Bone marrow smear. Single-cell crop.
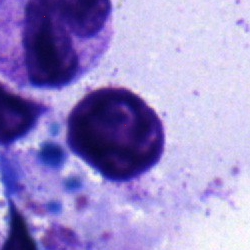
Q: Identify the cell.
A: Lymphocyte.